Brightfield microscopy, 40× oil immersion · bone marrow aspirate smear: 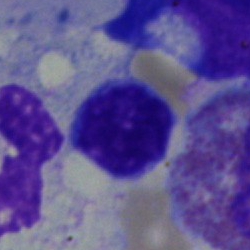

Q: What type of cell is this?
A: A lymphocyte.